Bone marrow smear — 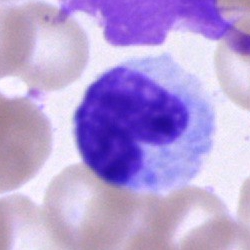 Q: What type of cell is this?
A: It is a stab cell.